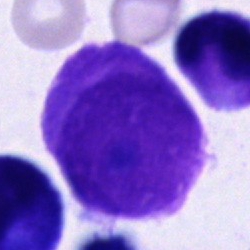The classification is plasmacyte.